Bone marrow smear.
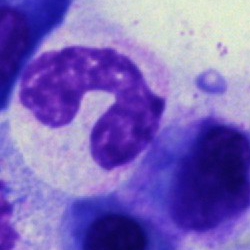 Specimen: bone marrow smear.
Morphological class: neutrophil (band).